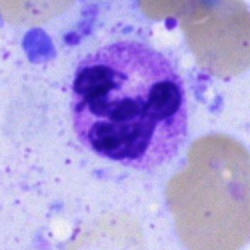

Bone marrow aspirate smear, cell at the center — segmented neutrophil.